May-Grünwald-Giemsa stain. Bone marrow aspirate smear
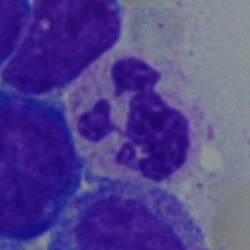 Q: What type of cell is this?
A: It is a polymorphonuclear neutrophil.